Bone marrow aspirate smear:
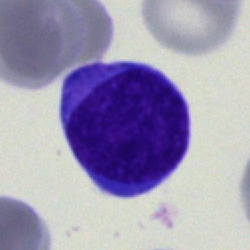
Morphology consistent with a blast cell.